Bone marrow smear.
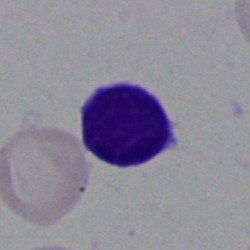

Q: What type of cell is this?
A: Lymphocyte.